Single-cell crop. Bone marrow smear. Brightfield, 40× oil-immersion objective:
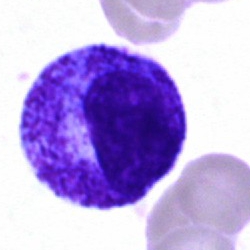
Cell: promyelocyte.